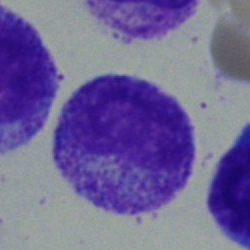
{"cell_type": "myelocyte"}